Bone marrow aspirate smear; May-Grünwald-Giemsa/Pappenheim stain — 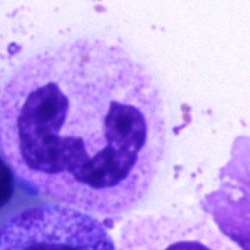 Q: Which cell type is shown here?
A: A neutrophil (segmented).